Bone marrow aspirate smear. Pappenheim-stained — 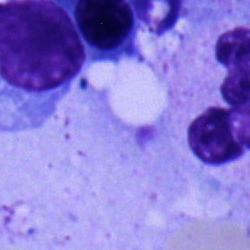 {"cell_type": "neutrophil (segmented)", "lineage": "myeloid"}